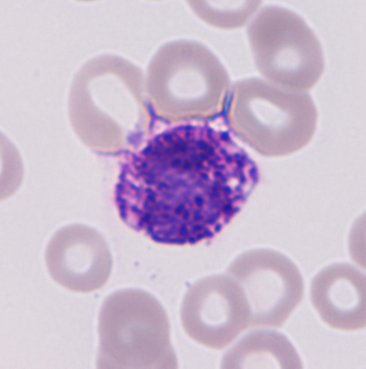

Cell: basophilic granulocyte.